Pappenheim-stained; single-cell crop; bone marrow aspirate smear: 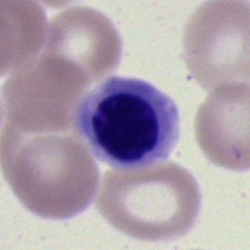Showing an erythroblast.